Peripheral blood smear — 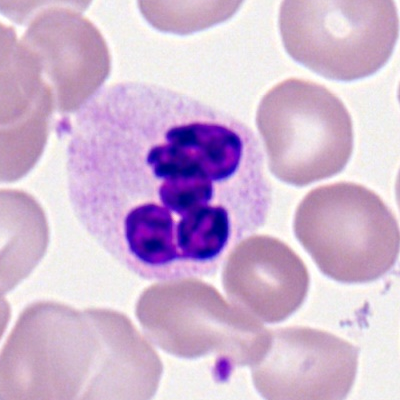Q: What cell is this?
A: This is a segmented neutrophil.